Brightfield, 40× oil-immersion objective · 250 by 250 pixels · bone marrow smear — 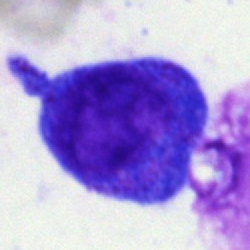 Q: What type of cell is this?
A: A promyelocyte.